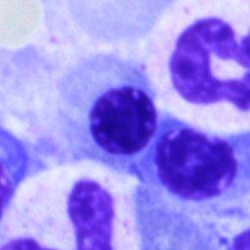 Cell type: nucleated red cell.